Bone marrow aspirate smear; 40× oil immersion — 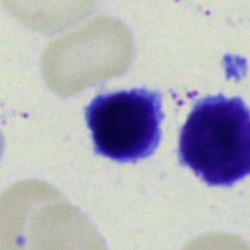
The classification is lymphocyte.